Peripheral blood film.
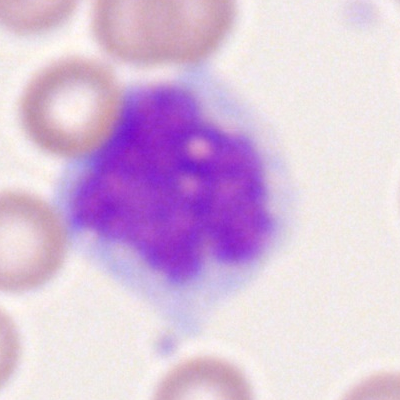 Q: What is the morphological classification of this cell?
A: This is a monocyte.